May-Grünwald-Giemsa/Pappenheim stain · bone marrow aspirate smear: 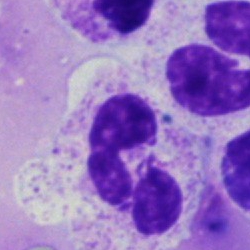

Specimen: bone marrow smear.
Cell: neutrophil (segmented).
Lineage: myeloid.